Bone marrow aspirate smear
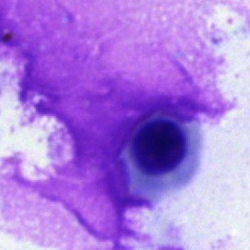 The classification is normoblast.